40× objective, oil immersion. Bone marrow smear — 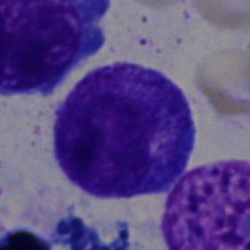

Q: What is shown here?
A: It is a progranulocyte.